Bone marrow smear; 40× oil immersion; 250×250 px
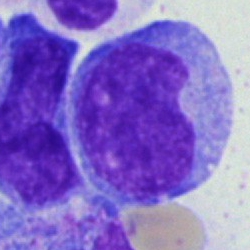
Cell type — monocyte.